40× oil immersion. Bone marrow smear. May-Grünwald-Giemsa/Pappenheim stain.
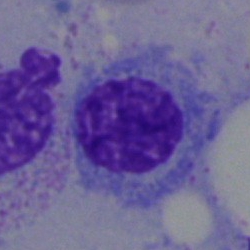
Cell type: erythroblast.